Bone marrow aspirate smear.
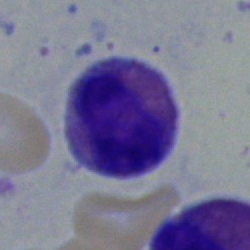 Specimen: bone marrow aspirate smear.
Morphological class: eosinophil.